Bone marrow aspirate smear — 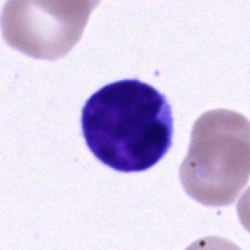Q: Identify the cell.
A: It is a lymphocyte.